May-Grünwald-Giemsa/Pappenheim stain. Image size 250×250. Bone marrow aspirate smear
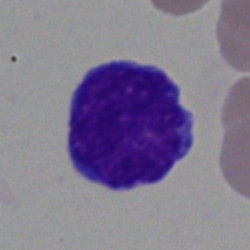

The cell type is blast.